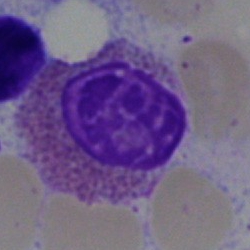Specimen: bone marrow aspirate smear.
Cell type: eosinophil.
Lineage: myeloid.